Bone marrow aspirate smear
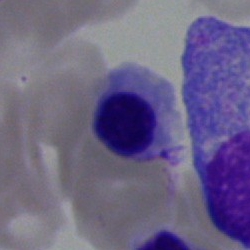Q: What type of cell is this?
A: An erythroblast.